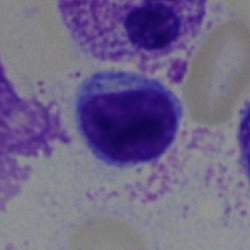 Impression — lymphocyte.